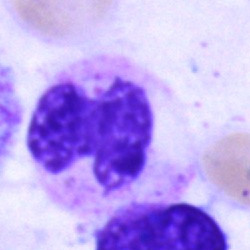
The classification is segmented neutrophil.